Bone marrow smear — 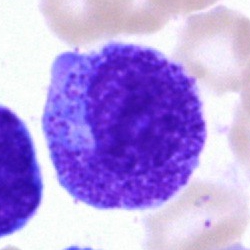
Q: Which cell type is shown here?
A: Myelocyte.